Bone marrow smear — 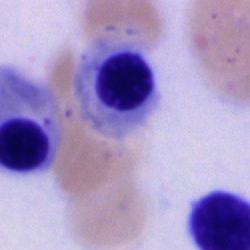

Showing a nucleated red blood cell.